Bone marrow aspirate smear.
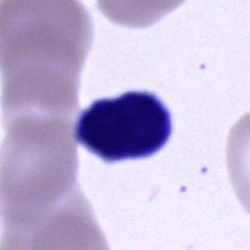 Cell type = lymphocyte.